Bone marrow smear — 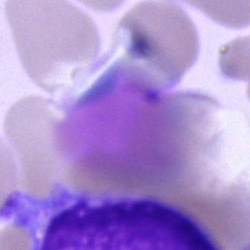

{"cell_type": "artefact"}